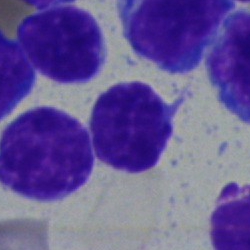 Cell type — lymphocyte.